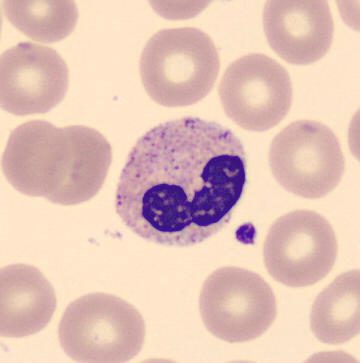Peripheral blood smear. Morphology consistent with a stab cell.